Bone marrow smear; 250 by 250 pixels.
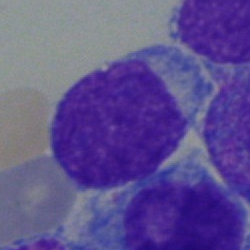Blast cell.